Romanowsky-type stain. Peripheral blood smear. Cell of interest centered in the field
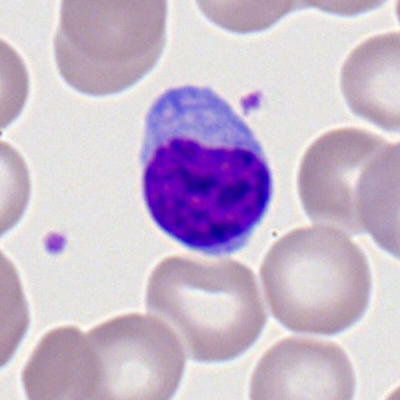
Morphology consistent with a typical lymphocyte.